Pappenheim-stained. Bone marrow aspirate smear: 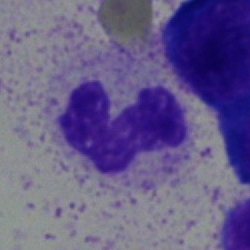

The cell type is neutrophil (band).